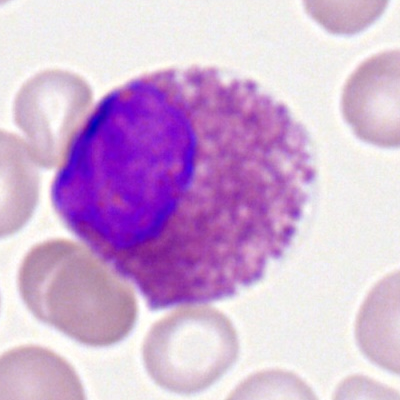Cell — eosinophil.